Cell of interest centered in the field · bone marrow smear.
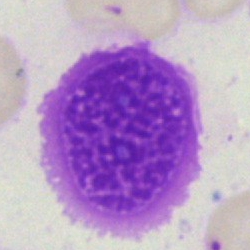 Cell at the center identified as an artefact.